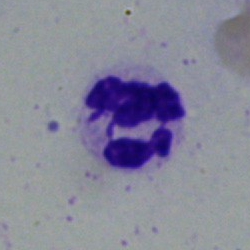Q: What is the morphological classification of this cell?
A: It is a neutrophil (segmented).